Bone marrow aspirate smear
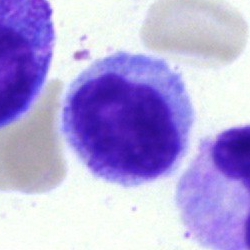
Classification — monocyte.